Bone marrow aspirate smear · brightfield microscopy, 40× oil immersion · image size 250×250:
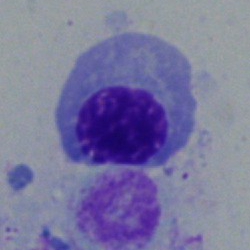
Morphological class — nucleated red blood cell.